Bone marrow aspirate smear:
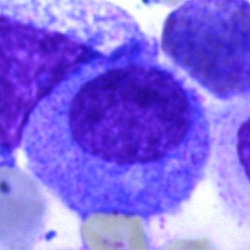
Q: What cell is this?
A: It is a progranulocyte.